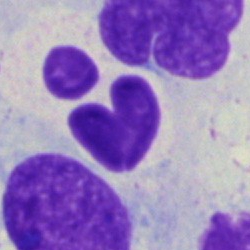 Cell = artefact.